Single-cell crop; peripheral blood smear
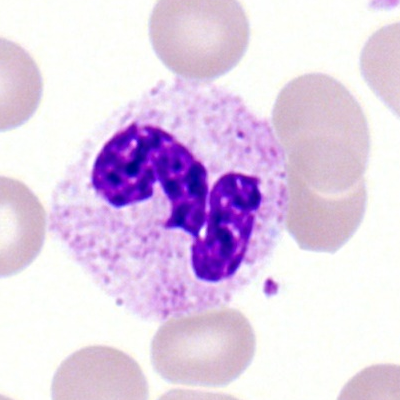

Specimen: peripheral blood film.
Morphological class: polymorphonuclear neutrophil.